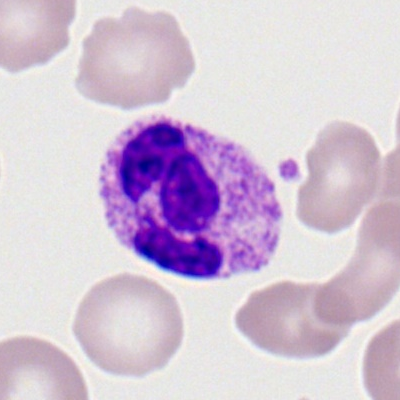
Impression → neutrophil (segmented).